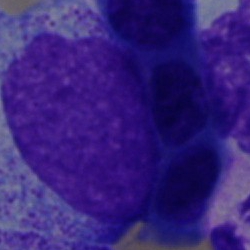

Cell at the center identified as a normoblast.